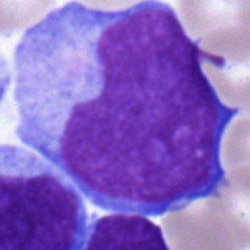
A blast cell on a bone marrow smear.